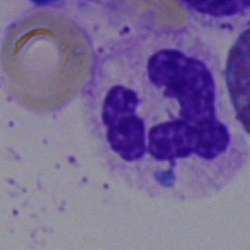
Impression — segmented neutrophil.